Bone marrow aspirate smear. Cropped around one cell: 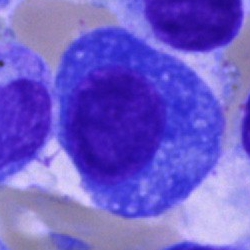

Classification: plasma cell.